May-Grünwald-Giemsa/Pappenheim stain. Bone marrow aspirate smear.
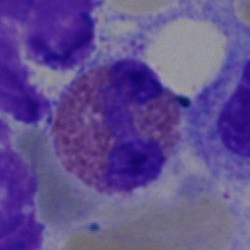Q: What is shown here?
A: Eosinophilic granulocyte.